Bone marrow smear — 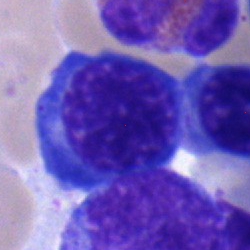

Cell type — erythroblast.